Bone marrow smear: 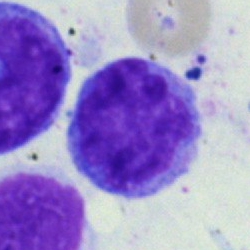
Classification = lymphocyte.